Bone marrow smear:
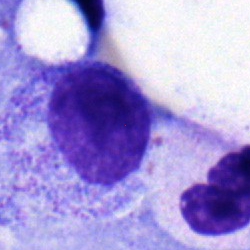Cell at the center identified as a myelocyte.